Bone marrow smear:
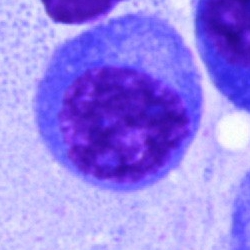A plasma cell.